Peripheral blood smear — 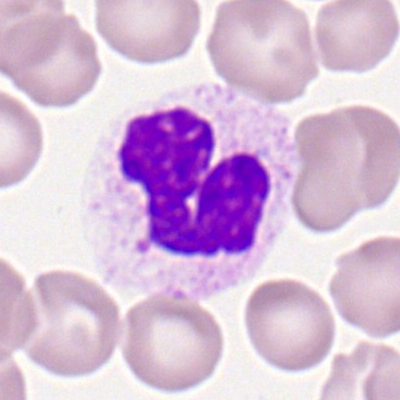Cell at the center identified as a polymorphonuclear neutrophil.